Bone marrow smear.
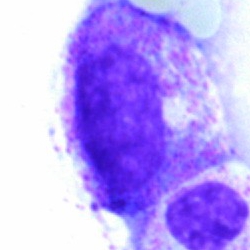

Specimen: bone marrow smear.
Classification: myelocyte.